Bone marrow smear
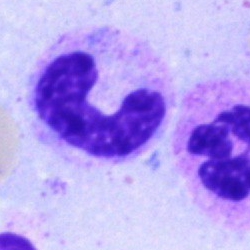 Specimen: bone marrow aspirate smear.
Classification: band-form neutrophil.